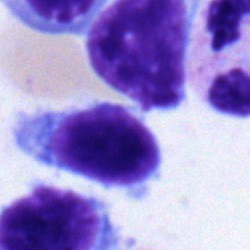
A lymphocyte.